Cell of interest centered in the field; bone marrow aspirate smear — 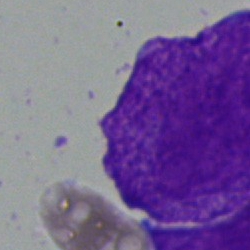
Showing a blast cell.